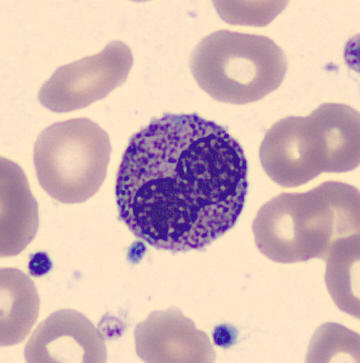Classification: metamyelocyte.

Peripheral blood smear. May Grünwald-Giemsa stain. CellaVision DM96 digital cell image.